Bone marrow aspirate smear: 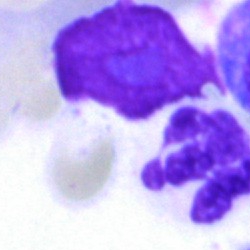 Q: What cell is this?
A: Neutrophil (segmented).